Bone marrow smear.
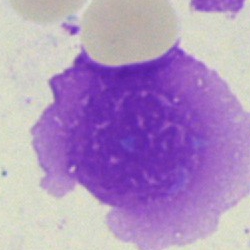

{"cell_type": "artifact"}